Brightfield, 100× oil-immersion objective. 400 by 400 pixels. Peripheral blood smear
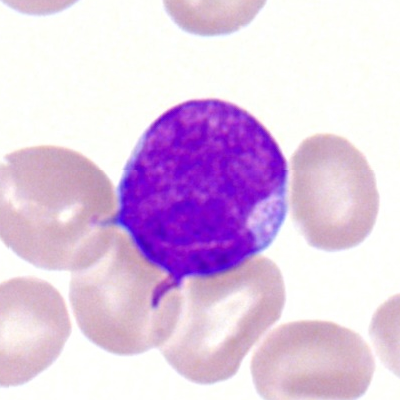

Q: What is the morphological classification of this cell?
A: A myeloblast.